Bone marrow smear. MGG-stained: 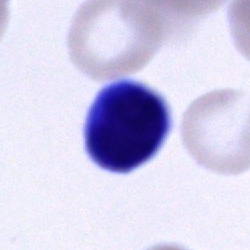
Specimen: bone marrow smear.
Cell type: lymphocyte.